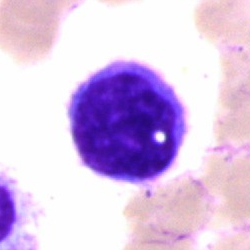
Showing a lymphocyte.